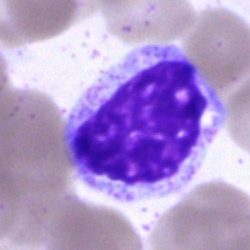
Morphology consistent with a myelocyte.